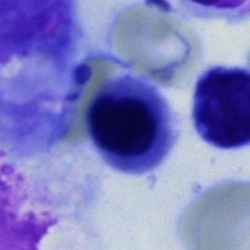 The cell shown is an erythroblast.